Bone marrow smear
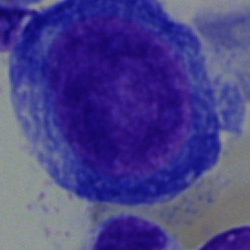

The cell type is pronormoblast.